Single-cell crop; peripheral blood film; Romanowsky-type stain
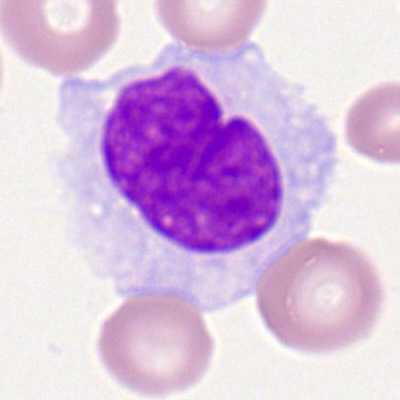
Q: Which cell type is shown here?
A: It is a monocyte.